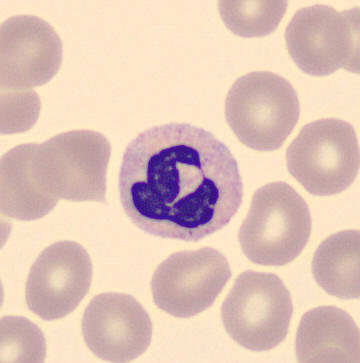
Cell type — polymorphonuclear neutrophil.